Peripheral blood film.
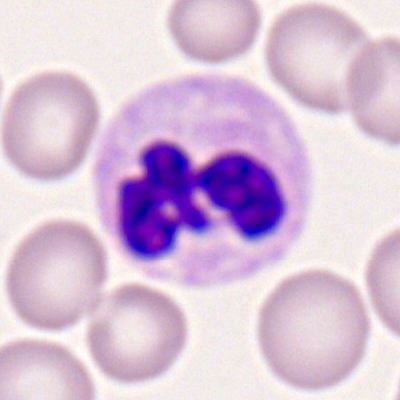 Q: What is the morphological classification of this cell?
A: This is a segmented neutrophil.